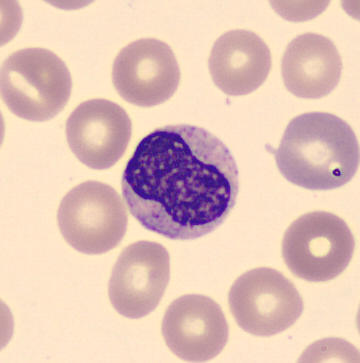Q: Identify the cell.
A: This is a metamyelocyte.